Bone marrow aspirate smear: 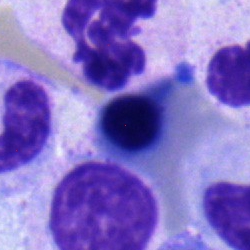 Morphology consistent with a nucleated red blood cell.